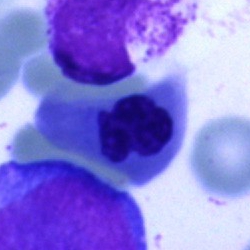
Bone marrow aspirate smear, cell at the center — nucleated red cell.